Brightfield microscopy, 40× oil immersion. Single-cell crop. Bone marrow aspirate smear.
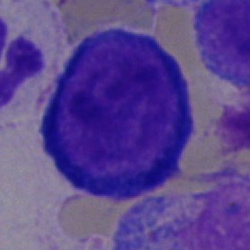

Morphological class: pronormoblast.